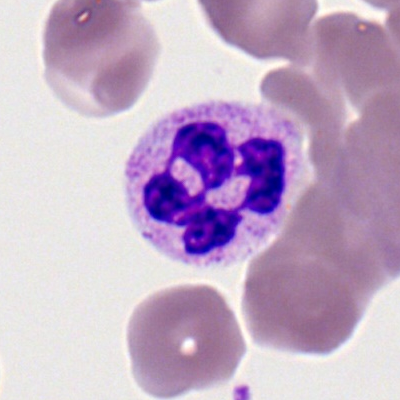Cell type — neutrophil (segmented).